Bone marrow aspirate smear: 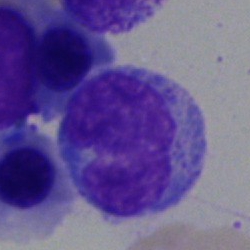
Classification = monocyte.